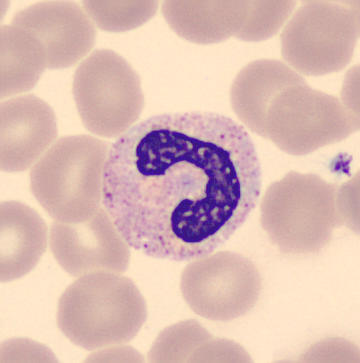 Impression — band-form neutrophil.